250 by 250 pixels · cell of interest centered in the field · bone marrow smear
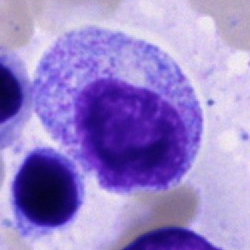

The cell shown is a promyelocyte.